40× objective, oil immersion; bone marrow smear; Pappenheim-stained:
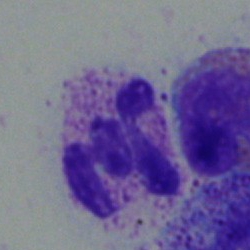The morphological class is neutrophil (segmented).